MGG-stained; bone marrow aspirate smear.
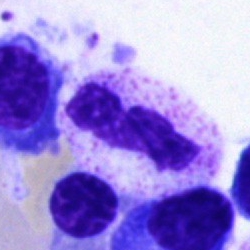

Q: Which cell type is shown here?
A: A polymorphonuclear neutrophil.